Bone marrow smear.
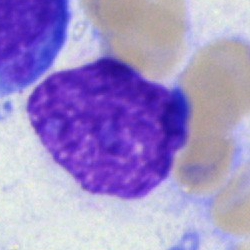Cell type — artifact.